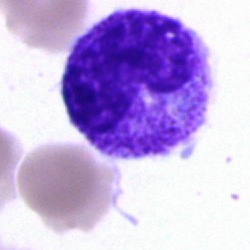Specimen: bone marrow smear.
Cell type: metamyelocyte.